Bone marrow smear · cell of interest centered in the field:
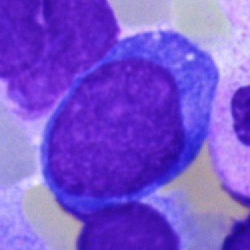A blast cell.